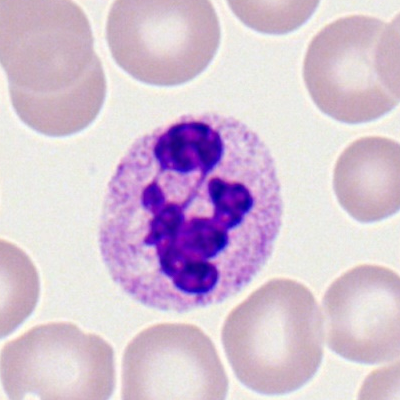 Q: What cell is this?
A: It is a segmented neutrophil.